Field centered on one cell; bone marrow smear; 40× objective, oil immersion.
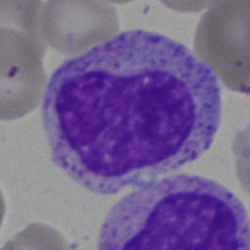
Q: Which cell type is shown here?
A: This is a metamyelocyte.